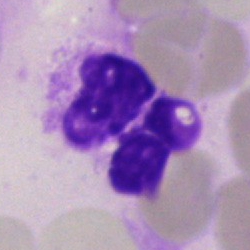

Polymorphonuclear neutrophil.